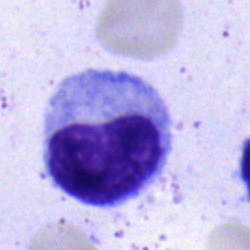 Specimen: bone marrow aspirate smear.
Morphological class: metamyelocyte.
Lineage: myeloid.